Bone marrow smear — 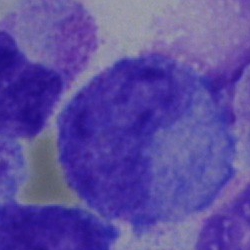
The cell shown is a metamyelocyte.